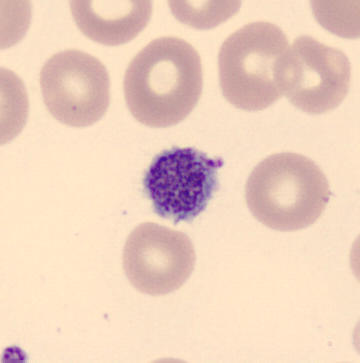Morphological class — platelet (thrombocyte).